Bone marrow smear
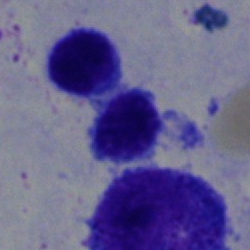Morphology → lymphocyte.